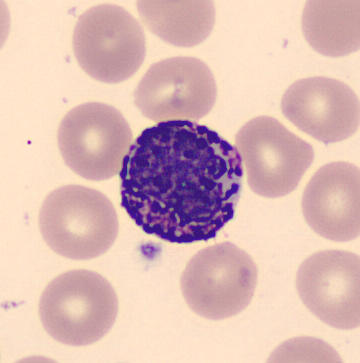Q: What cell is this?
A: It is a basophilic granulocyte. Peripheral blood film.